Brightfield microscopy, 40× oil immersion · bone marrow aspirate smear:
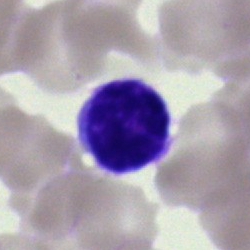 Specimen: bone marrow smear.
Classification: lymphocyte.
Lineage: lymphoid.